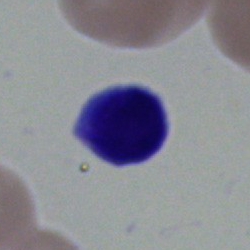Impression — lymphocyte.